Peripheral blood film — 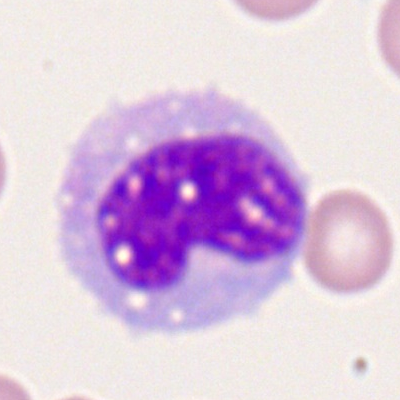
Cell type = monocyte.